Cropped around one cell · Pappenheim-stained · bone marrow aspirate smear: 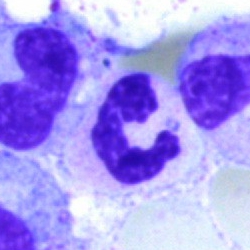
Morphology consistent with a polymorphonuclear neutrophil.